MGG-stained · 250×250 px · bone marrow aspirate smear — 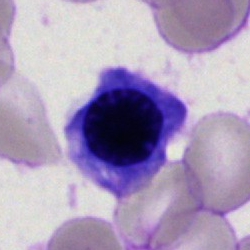 Cell at the center identified as a normoblast.